Bone marrow smear
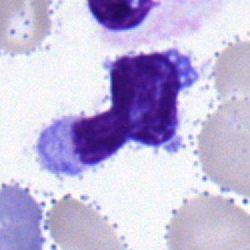

Q: What is the morphological classification of this cell?
A: This is a lymphocyte.